Bone marrow smear · 40× objective, oil immersion · Pappenheim-stained:
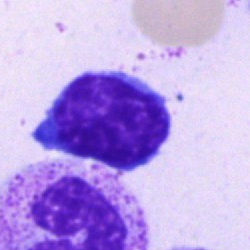

Showing a lymphocyte.